Bone marrow aspirate smear.
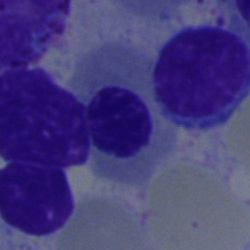Classification = nucleated red blood cell.